Single-cell crop. Bone marrow smear: 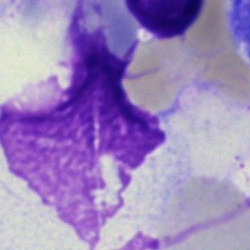 Cell type — artefact.